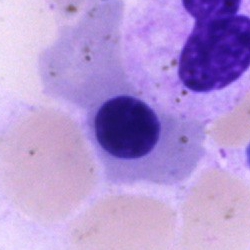
Morphological class — erythroblast.